Bone marrow aspirate smear: 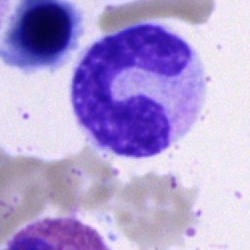 This is a neutrophil (band).